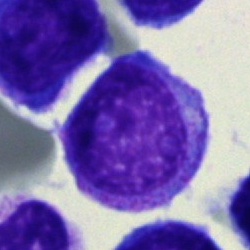This is a blast.